Bone marrow smear · field centered on one cell — 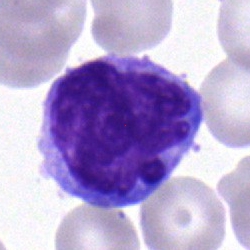
Q: What is shown here?
A: It is a monocyte.